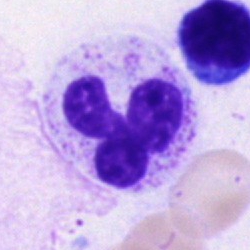Bone marrow smear showing a polymorphonuclear neutrophil.